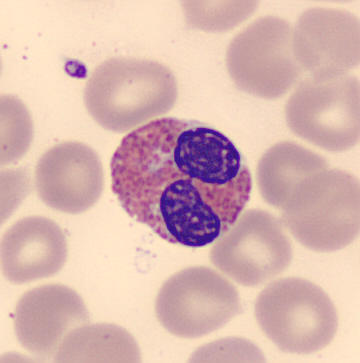
Q: What is the morphological classification of this cell?
A: This is an eosinophil. Peripheral blood smear.